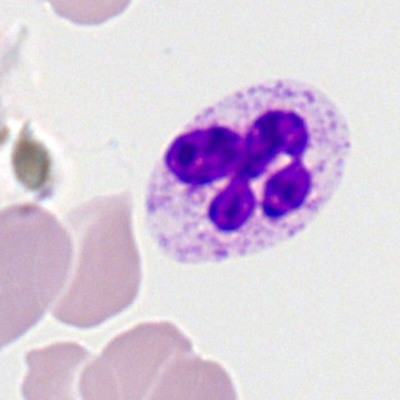

Q: What is shown here?
A: Segmented neutrophil.